May-Grünwald-Giemsa/Pappenheim stain · single-cell crop · bone marrow smear: 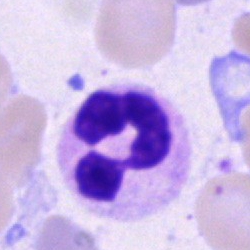

A segmented neutrophil.